Peripheral blood smear — 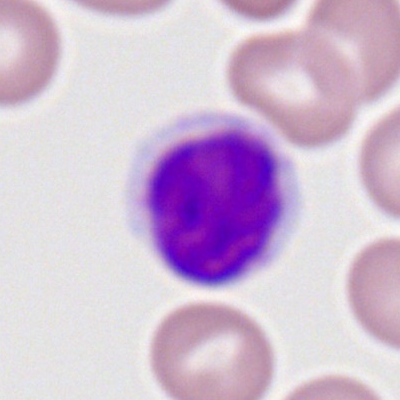
The cell shown is a typical lymphocyte.